Bone marrow smear.
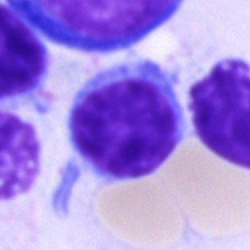Specimen: bone marrow smear.
Classification: lymphocyte.
Lineage: lymphoid.